40× oil immersion; bone marrow smear; Pappenheim-stained:
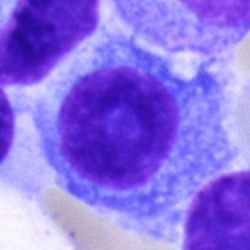 This is a plasma cell.